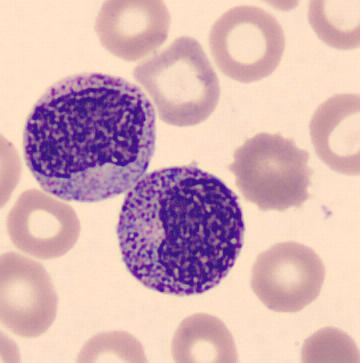
Specimen: peripheral blood film.
Cell type: myelocyte.
Lineage: myeloid.